MGG-stained. Bone marrow aspirate smear: 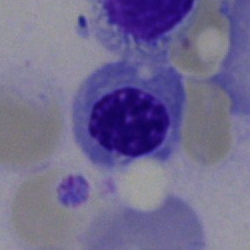Specimen: bone marrow aspirate smear.
Classification: normoblast.
Lineage: erythroid.